Bone marrow aspirate smear:
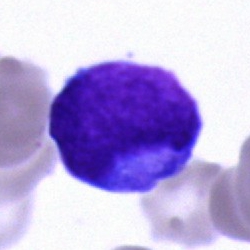

Specimen: bone marrow aspirate smear.
Classification: blast.